40× oil immersion; bone marrow aspirate smear: 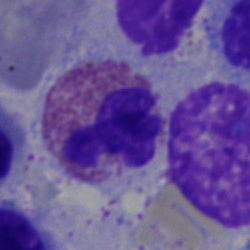
Morphology → eosinophilic granulocyte.